250×250. Bone marrow smear: 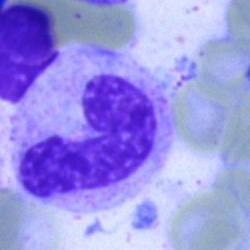

This is a stab cell.